Peripheral blood smear:
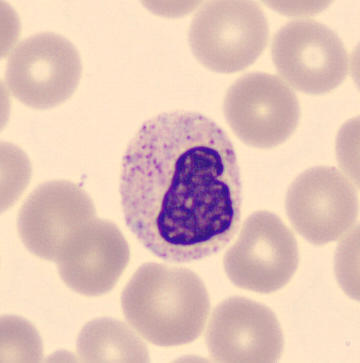

This is a band-form neutrophil.